Bone marrow smear: 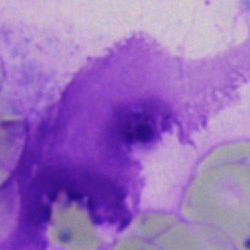 Q: What is shown here?
A: Artifact.